MGG-stained; bone marrow smear
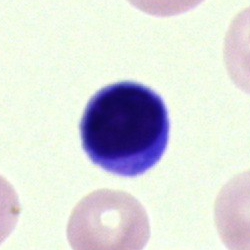
Morphological class: lymphocyte.